Bone marrow aspirate smear — 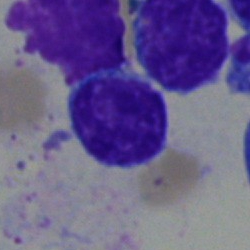

Cell type = lymphocyte.